Bone marrow smear — 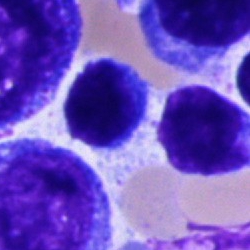This is a lymphocyte.